Bone marrow aspirate smear; brightfield microscopy, 40× oil immersion — 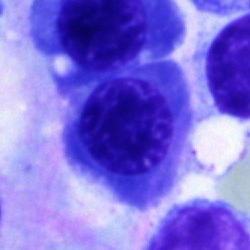Morphological class = nucleated red blood cell.